Bone marrow smear.
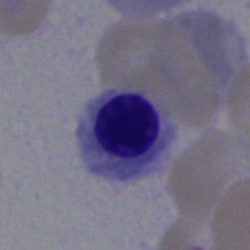

Q: What type of cell is this?
A: It is a nucleated red blood cell.